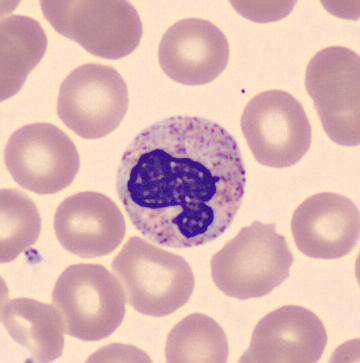Showing a neutrophil (segmented). Peripheral blood smear.